Bone marrow smear; single-cell crop; May-Grünwald-Giemsa/Pappenheim stain
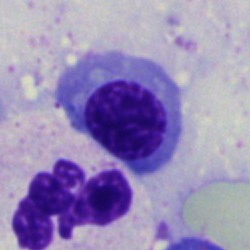 A nucleated red cell.